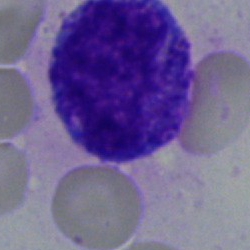
Classification — artefact.